250×250 px · bone marrow aspirate smear · cropped around one cell.
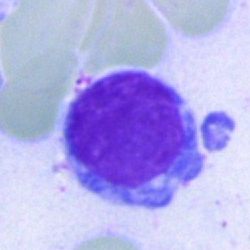
Morphological class = lymphocyte.